250 by 250 pixels; bone marrow aspirate smear — 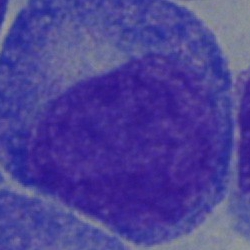 {"cell_type": "progranulocyte"}